Bone marrow aspirate smear; brightfield, 40× oil-immersion objective — 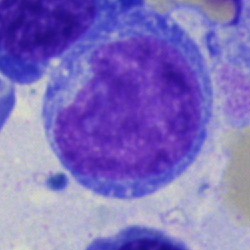 Blast.